Peripheral blood smear
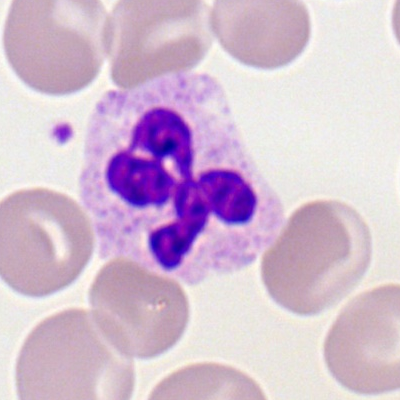
Classification = polymorphonuclear neutrophil.